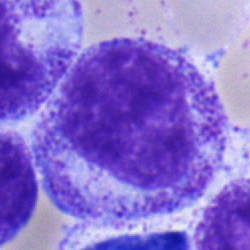 Cell type — myelocyte.